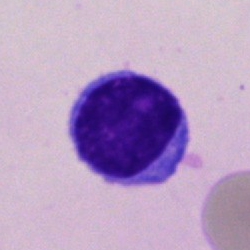Q: What is the morphological classification of this cell?
A: This is a lymphocyte.